250×250; May-Grünwald-Giemsa/Pappenheim stain; bone marrow aspirate smear
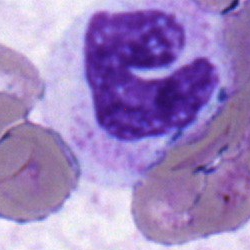 The cell shown is a band-form neutrophil.